40× oil immersion; field centered on one cell; bone marrow aspirate smear:
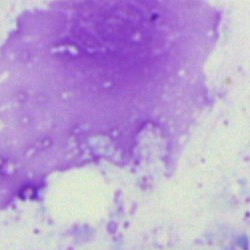Classification — artefact.